Image size 400×400 · cropped around one cell · peripheral blood film:
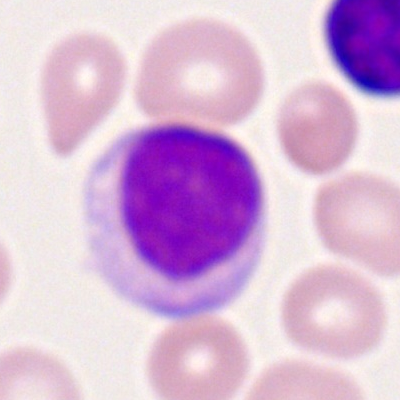Classification = typical lymphocyte.